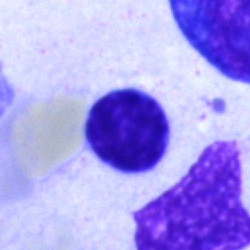
Cell type — lymphocyte.